Cell of interest centered in the field. Bone marrow aspirate smear. May-Grünwald-Giemsa stain: 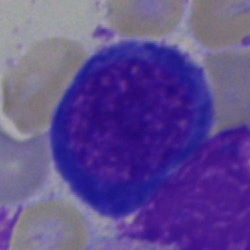 This is an erythroblast.